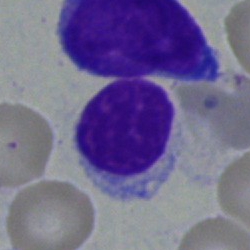

Q: Identify the cell.
A: A lymphocyte.